Bone marrow smear · cell of interest centered in the field · MGG-stained.
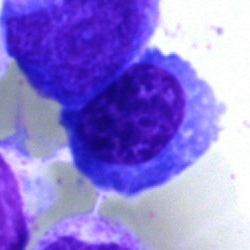 The cell type is normoblast.